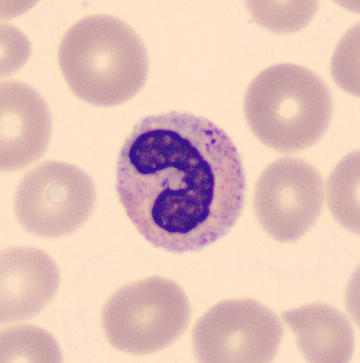

Morphology — neutrophil (band).